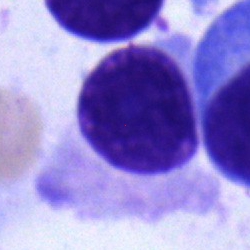Q: Identify the cell.
A: This is a plasmacyte.